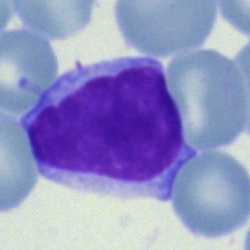Q: What type of cell is this?
A: Lymphocyte.